40× objective, oil immersion; bone marrow aspirate smear — 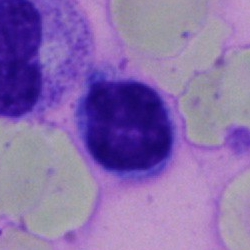 Q: Identify the cell.
A: A lymphocyte.